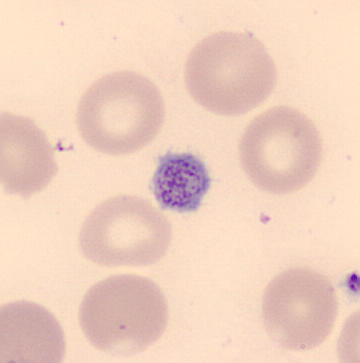Acquisition: Peripheral blood film; May Grünwald-Giemsa stain.

Morphological class: thrombocyte.